Peripheral blood smear. Romanowsky stain: 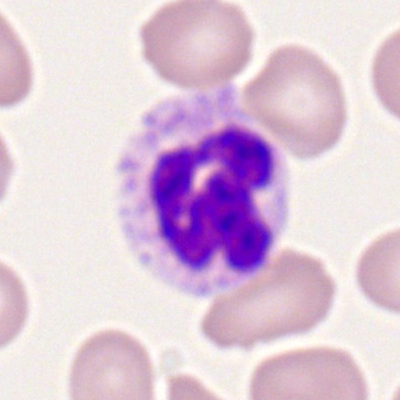 Impression → segmented neutrophil.